Bone marrow smear.
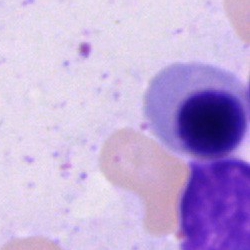 Classification: erythroblast.